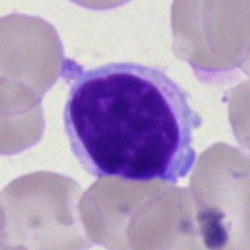Bone marrow smear showing a lymphocyte.